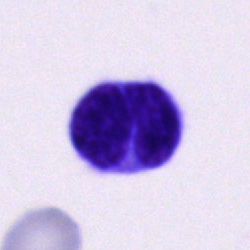 An unidentifiable cell on a bone marrow smear.